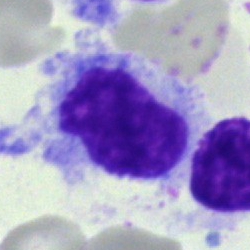Specimen: bone marrow smear.
Classification: hairy cell.